Bone marrow smear
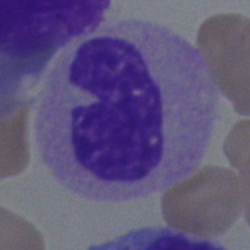This is a band-form neutrophil.